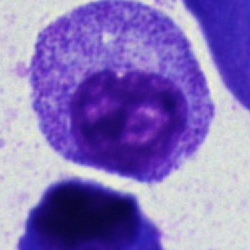Bone marrow aspirate smear, cell at the center — myelocyte.